Bone marrow aspirate smear — 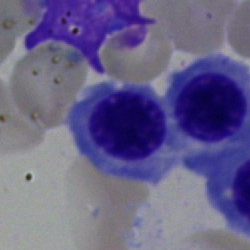

Impression → nucleated red blood cell.